Bone marrow smear. May-Grünwald-Giemsa stain. Brightfield microscopy, 40× oil immersion:
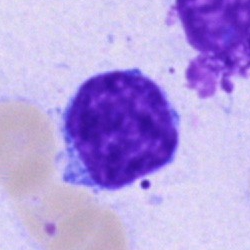A lymphocyte.